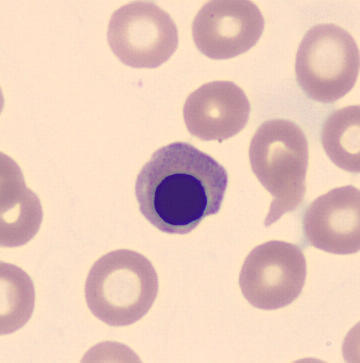

Cell type — nucleated red cell.